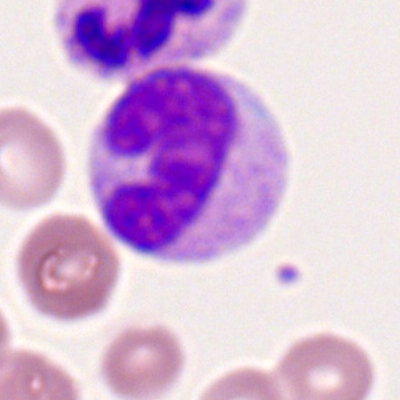Single-cell crop from a peripheral blood smear: monocyte.